40× objective, oil immersion; bone marrow aspirate smear — 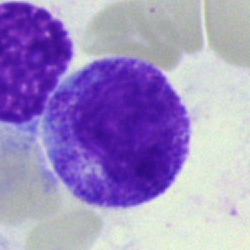 Classification: progranulocyte.